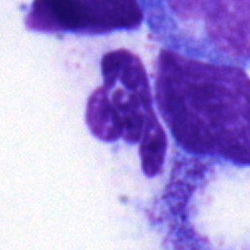

Specimen: bone marrow smear.
Classification: neutrophil (segmented).
Lineage: myeloid.